Bone marrow smear:
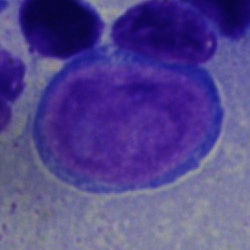

Morphology consistent with a proerythroblast.